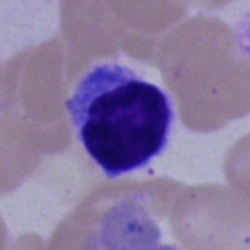Cell type = lymphocyte.